Bone marrow aspirate smear — 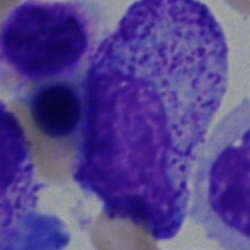

Specimen: bone marrow aspirate smear.
Cell type: promyelocyte.
Lineage: myeloid.